Bone marrow smear:
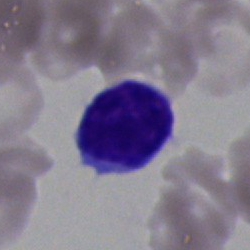 Morphology — lymphocyte.